Bone marrow smear:
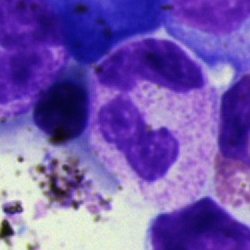
Morphological class = polymorphonuclear neutrophil.